Bone marrow aspirate smear · cropped around one cell:
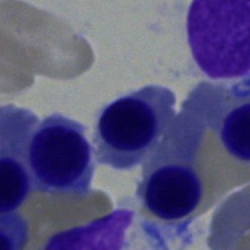

Specimen: bone marrow aspirate smear.
Cell: nucleated red cell.
Lineage: erythroid.